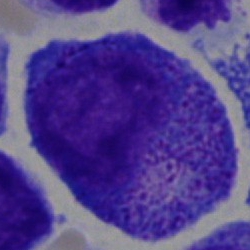
The cell shown is a progranulocyte.